Peripheral blood smear
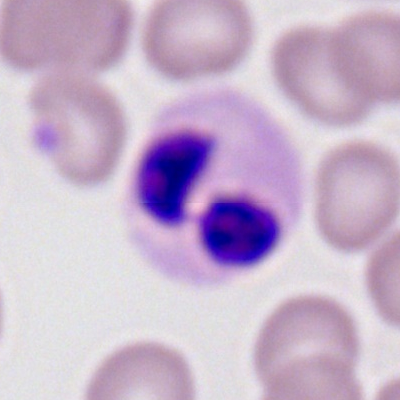
Showing a polymorphonuclear neutrophil.